Bone marrow aspirate smear
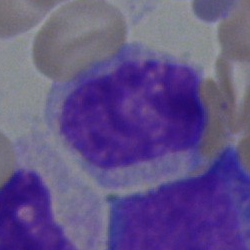 Specimen: bone marrow smear.
Cell type: myelocyte.
Lineage: myeloid.